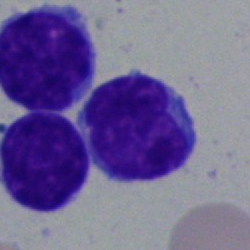

Cell — lymphocyte.